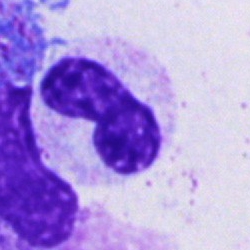

Impression → band neutrophil.